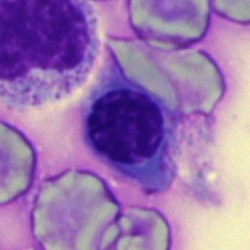
{"cell_type": "normoblast", "lineage": "erythroid"}